Bone marrow smear:
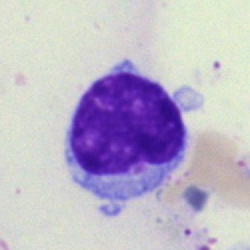

Morphology → lymphocyte.